Bone marrow aspirate smear; May-Grünwald-Giemsa/Pappenheim stain — 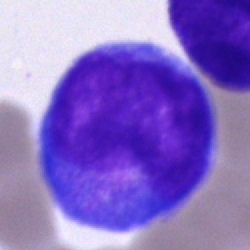 Cell — blast.